Bone marrow aspirate smear
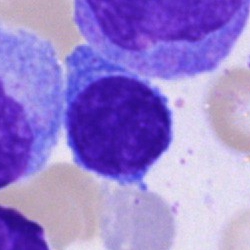
Classification: lymphocyte.